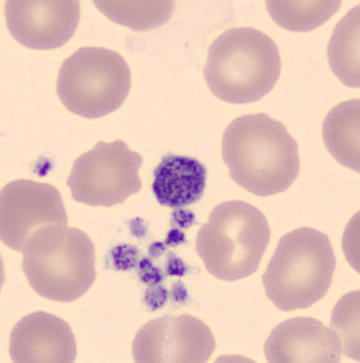 Peripheral blood smear. 360×363 px. Morphological class = platelet.